Bone marrow aspirate smear
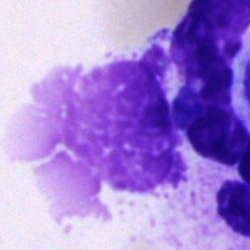

This is an artifact.